Brightfield, 40× oil-immersion objective. Bone marrow aspirate smear: 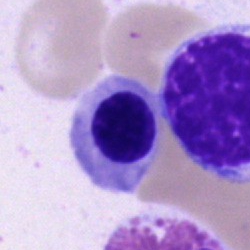
Specimen: bone marrow aspirate smear.
Cell: nucleated red blood cell.
Lineage: erythroid.